Bone marrow smear
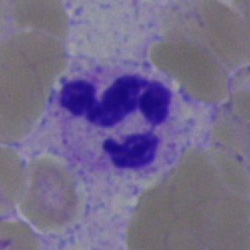Morphology consistent with a neutrophil (segmented).